40× oil immersion; bone marrow aspirate smear: 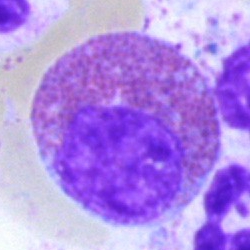
Cell at the center identified as an eosinophilic granulocyte.